Bone marrow aspirate smear: 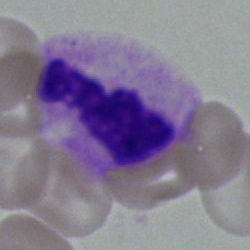Impression — segmented neutrophil.